Cropped around one cell. Bone marrow aspirate smear: 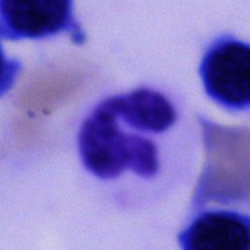
Cell at the center identified as a polymorphonuclear neutrophil.